Bone marrow aspirate smear; cropped around one cell.
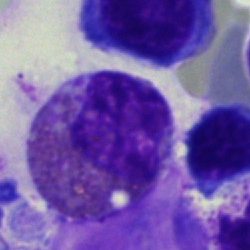
Morphology — eosinophilic granulocyte.